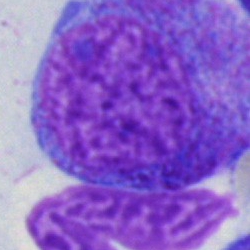
Specimen: bone marrow aspirate smear.
Cell: progranulocyte.